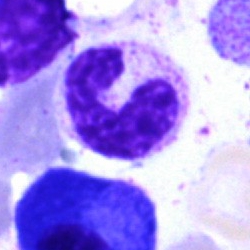 Neutrophil (band).